250×250. Brightfield microscopy, 40× oil immersion. Bone marrow smear
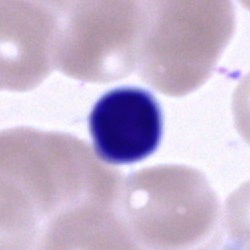 A lymphocyte.